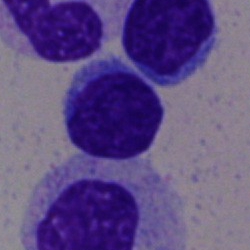
Q: Identify the cell.
A: Lymphocyte.